Image size 250×250. Bone marrow smear. Single-cell crop — 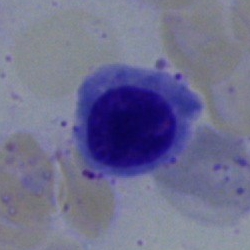 Specimen: bone marrow aspirate smear.
Classification: nucleated red blood cell.